Pappenheim-stained · bone marrow smear · 250 by 250 pixels.
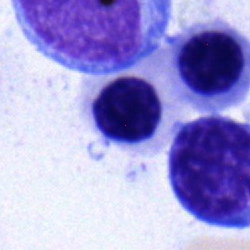
Specimen: bone marrow smear.
Classification: nucleated red blood cell.